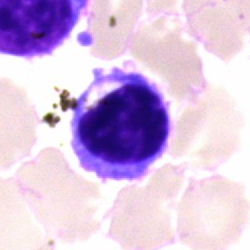
A lymphocyte on a bone marrow smear.